Bone marrow smear: 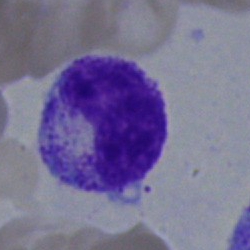
Morphology — metamyelocyte.